Bone marrow aspirate smear
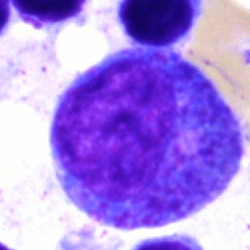 Morphology → promyelocyte.